Pappenheim-stained; bone marrow smear: 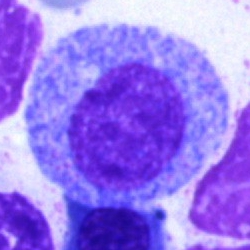 The cell is progranulocyte.